Image size 250×250; bone marrow aspirate smear; brightfield, 40× oil-immersion objective:
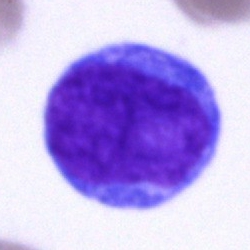
The cell shown is a blast.